Bone marrow smear: 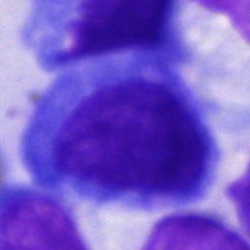 Morphological class: unidentifiable cell.